Bone marrow aspirate smear:
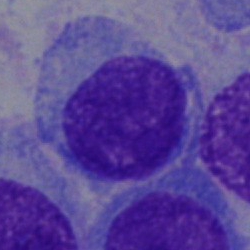
Q: What is the morphological classification of this cell?
A: Plasma cell.